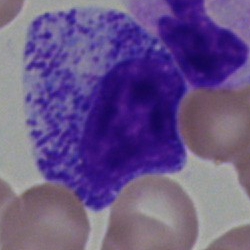 The cell shown is a myelocyte.